Bone marrow aspirate smear.
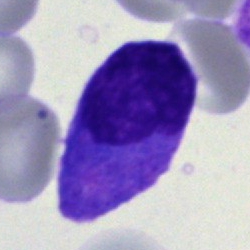 {"cell_type": "blast"}